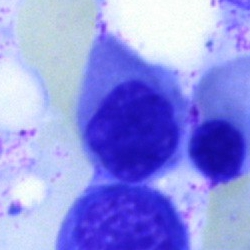
Single-cell crop from a bone marrow smear: erythroblast.